Bone marrow aspirate smear; 40× objective, oil immersion.
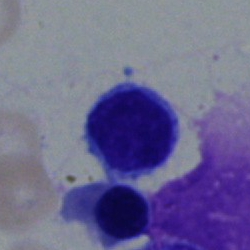The cell is lymphocyte.